Bone marrow smear:
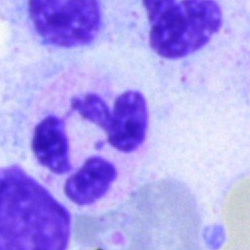Q: What is shown here?
A: This is a segmented neutrophil.